May-Grünwald-Giemsa/Pappenheim stain · bone marrow smear.
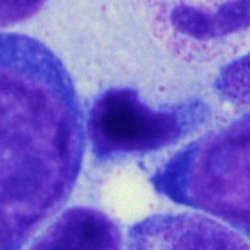Q: Which cell type is shown here?
A: Lymphocyte.